Field centered on one cell. Bone marrow aspirate smear: 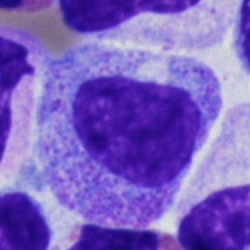
Q: What type of cell is this?
A: Myelocyte.